Bone marrow aspirate smear — 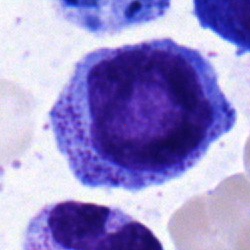The cell is progranulocyte.